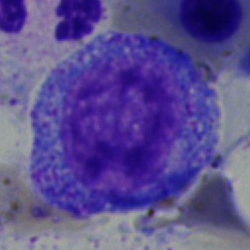Cell = progranulocyte.